Cropped around one cell. Bone marrow smear: 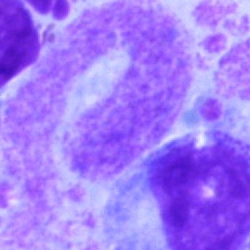

Morphology consistent with an artefact.